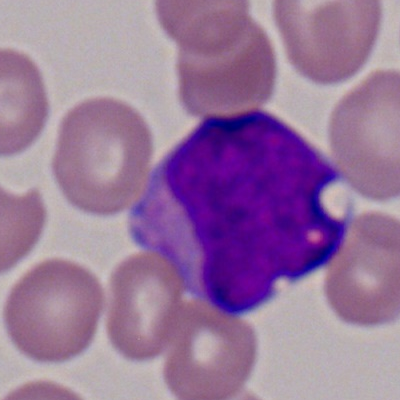
Impression → myeloid blast.